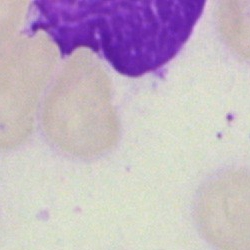

Single-cell crop from a bone marrow smear: artefact.